Bone marrow aspirate smear. 40× oil immersion: 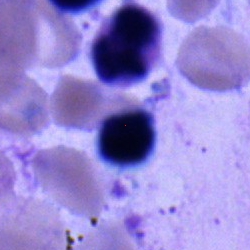 Specimen: bone marrow smear.
Cell type: lymphocyte.